Bone marrow aspirate smear.
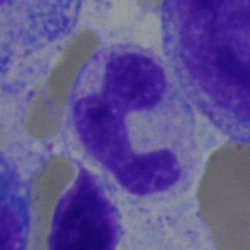

Q: What cell is this?
A: This is a neutrophil (band).